Field centered on one cell; bone marrow aspirate smear.
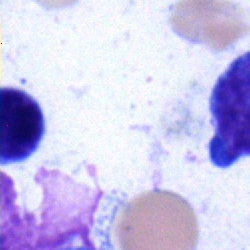Q: Which cell type is shown here?
A: It is a lymphocyte.